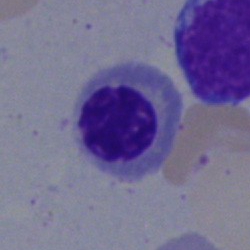

Classification — erythroblast.